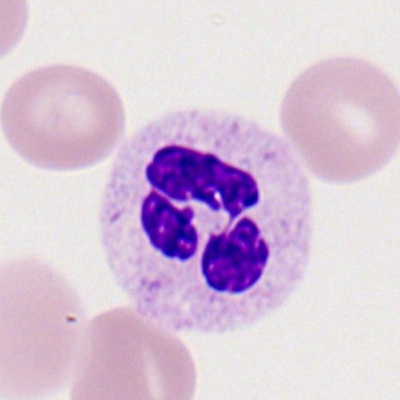

Morphology → polymorphonuclear neutrophil.